Bone marrow aspirate smear — 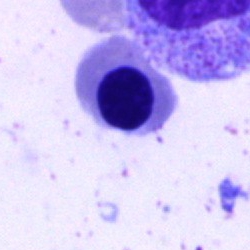
Morphology → erythroblast.